Bone marrow smear: 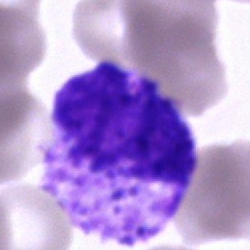

The cell type is basophilic granulocyte.